250×250 px · cropped around one cell · bone marrow aspirate smear: 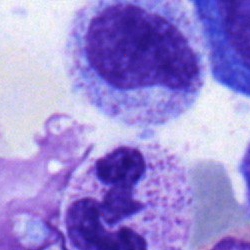 Cell — myelocyte.